Bone marrow smear: 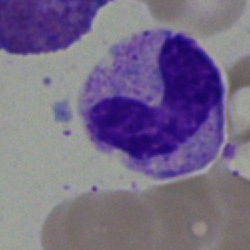
Specimen: bone marrow smear.
Classification: neutrophil (band).